Peripheral blood smear — 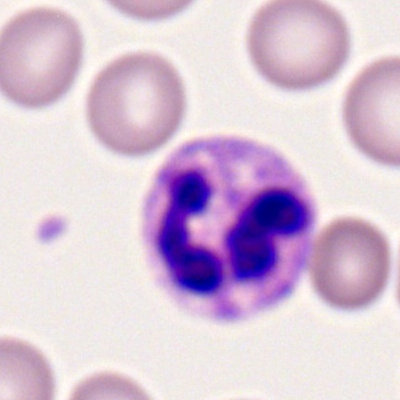Cell type: segmented neutrophil.